May-Grünwald-Giemsa/Pappenheim stain; bone marrow aspirate smear: 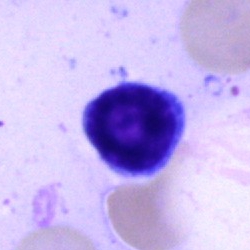 Cell = lymphocyte.